Bone marrow aspirate smear.
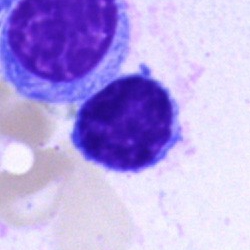

This is a lymphocyte.